Image size 250×250. Bone marrow aspirate smear.
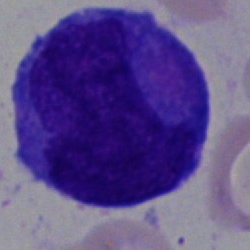
Morphological class = blast.